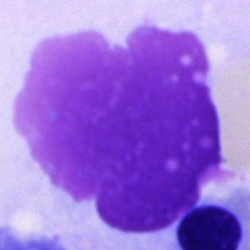 The cell is artefact.